Bone marrow smear
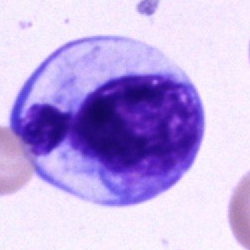
This is an unidentifiable cell.